Bone marrow smear
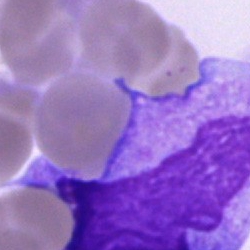

Q: What is shown here?
A: Artifact.